250×250 · bone marrow aspirate smear.
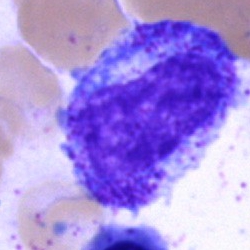

Specimen: bone marrow smear.
Cell: progranulocyte.